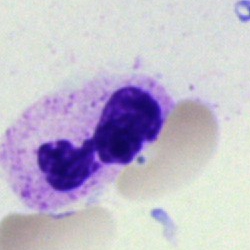

Impression → polymorphonuclear neutrophil.